Bone marrow aspirate smear · May-Grünwald-Giemsa/Pappenheim stain
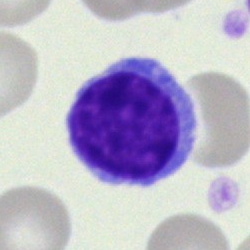
This is a lymphocyte.